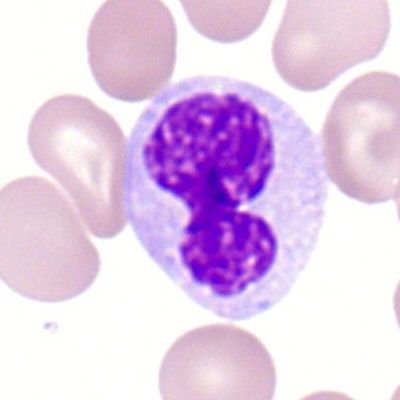Q: Which cell type is shown here?
A: A monocyte.